Bone marrow aspirate smear:
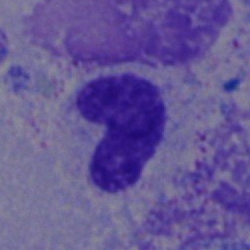 Showing a band neutrophil.